Peripheral blood film. 100× oil immersion.
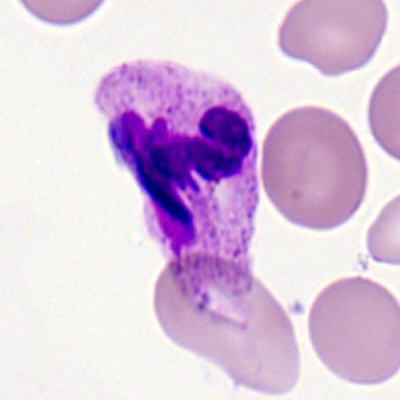
Cell = polymorphonuclear neutrophil.